40× objective, oil immersion; MGG-stained; bone marrow smear — 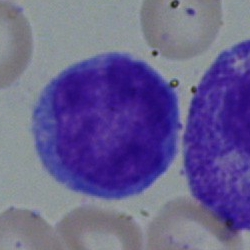Morphological class — blast cell.